Peripheral blood smear · 400×400 px · field centered on one cell: 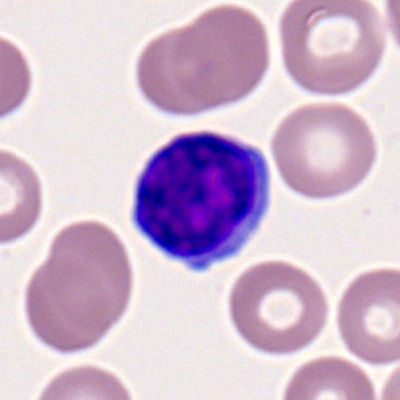

Q: What cell is this?
A: This is a lymphocyte.